Bone marrow aspirate smear. 40× objective, oil immersion
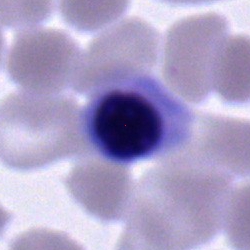

Impression — erythroblast.